Bone marrow smear: 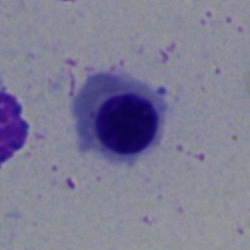
Specimen: bone marrow smear.
Cell: nucleated red blood cell.